Bone marrow smear
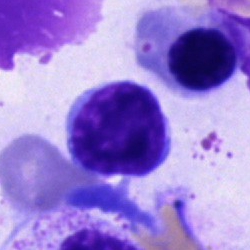

Morphology consistent with a lymphocyte.